Image size 250×250; brightfield, 40× oil-immersion objective; bone marrow aspirate smear.
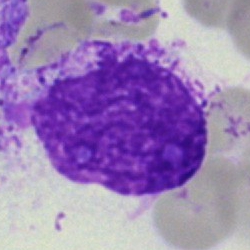
{"cell_type": "artefact"}